Bone marrow aspirate smear
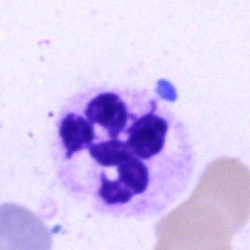 Morphology — polymorphonuclear neutrophil.